40× oil immersion; bone marrow smear; MGG-stained: 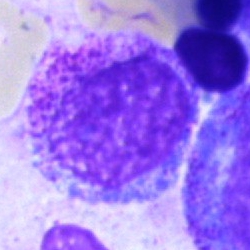

The cell is myelocyte.